Peripheral blood smear; image size 400×400; cropped around one cell:
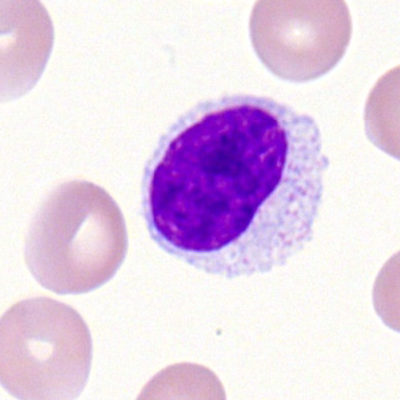

Q: What type of cell is this?
A: It is a lymphocyte.